Romanowsky-type stain. Peripheral blood film: 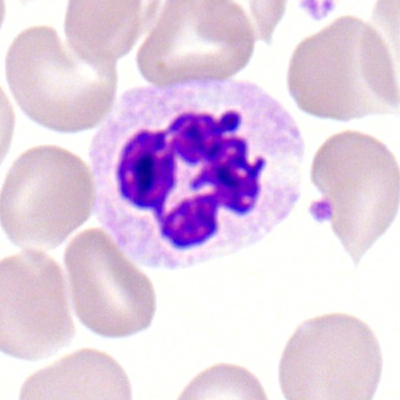

Q: What cell is this?
A: This is a neutrophil (segmented).